Bone marrow smear.
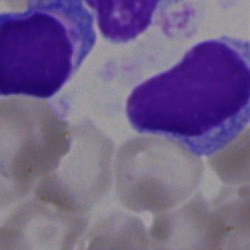 Cell = lymphocyte.